Bone marrow aspirate smear — 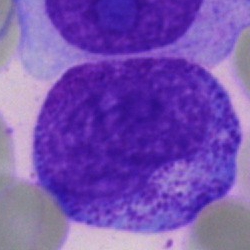

Q: What is shown here?
A: This is a myelocyte.